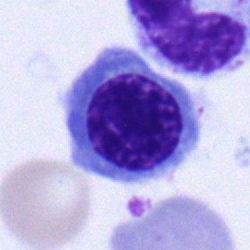 Q: What cell is this?
A: This is a nucleated red cell.